Romanowsky stain · peripheral blood smear · cropped around one cell
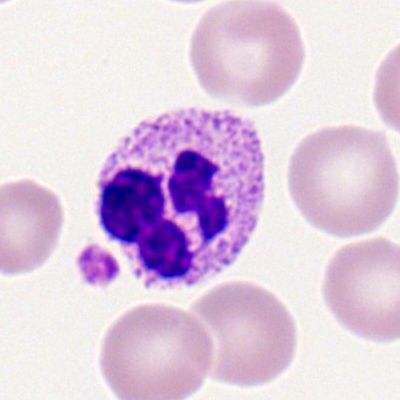 Specimen: peripheral blood film.
Classification: segmented neutrophil.